Bone marrow smear.
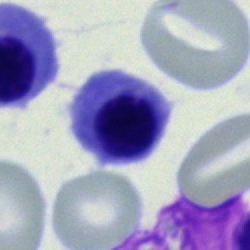

Q: What is the morphological classification of this cell?
A: This is a nucleated red cell.